Bone marrow smear:
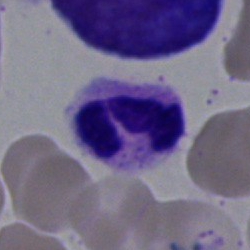 Cell: neutrophil (segmented).